Bone marrow smear: 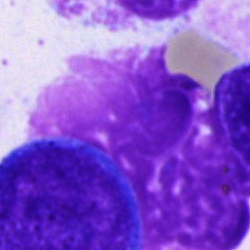

Artifact.